Brightfield, 40× oil-immersion objective; cell of interest centered in the field; bone marrow aspirate smear:
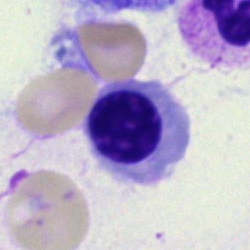

Specimen: bone marrow smear.
Cell type: erythroblast.